Bone marrow aspirate smear
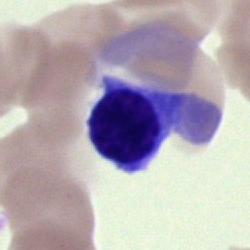

Q: What type of cell is this?
A: A nucleated red blood cell.